Bone marrow smear: 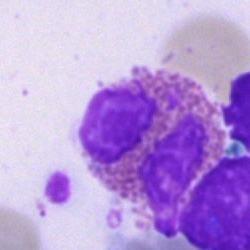
Specimen: bone marrow aspirate smear.
Cell: eosinophilic granulocyte.
Lineage: myeloid.